Bone marrow aspirate smear
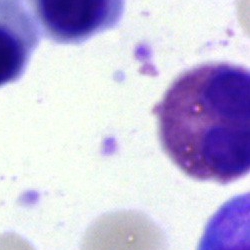Unidentifiable cell.